Bone marrow aspirate smear; image size 250×250.
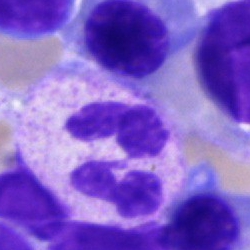Q: What type of cell is this?
A: Segmented neutrophil.